Bone marrow smear — 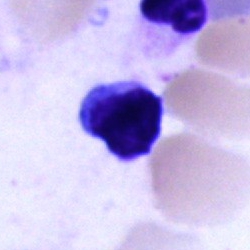 Showing a plasma cell.